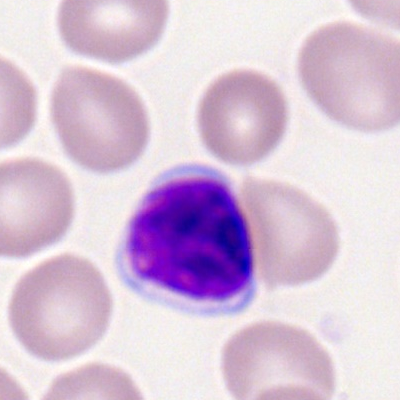The morphological class is lymphocyte.